Bone marrow smear; image size 250×250: 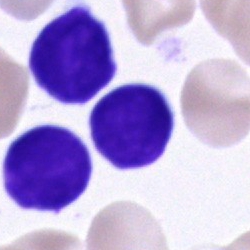

Specimen: bone marrow smear.
Morphological class: lymphocyte.
Lineage: lymphoid.